Bone marrow smear. 40× oil immersion. 250×250 — 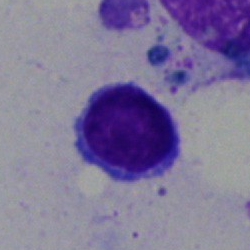The cell is lymphocyte.